Bone marrow aspirate smear:
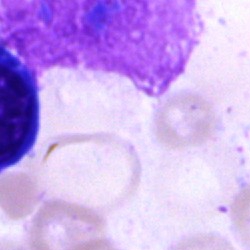Specimen: bone marrow smear.
Cell: artefact.